Brightfield, 40× oil-immersion objective · bone marrow aspirate smear: 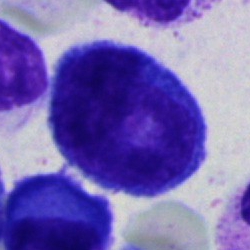Showing a plasma cell.